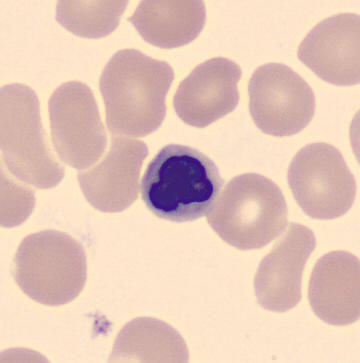 Morphological class = nucleated red cell.

Acquisition: Peripheral blood film. MGG-stained. CellaVision DM96.